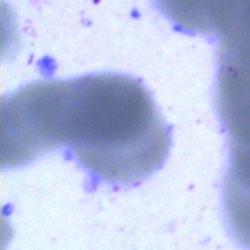

An artifact on a bone marrow smear.